Bone marrow aspirate smear: 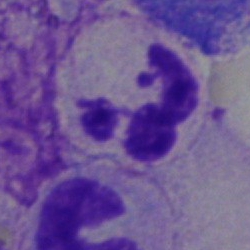Q: Which cell type is shown here?
A: It is a neutrophil (segmented).